Bone marrow smear. Brightfield microscopy, 40× oil immersion — 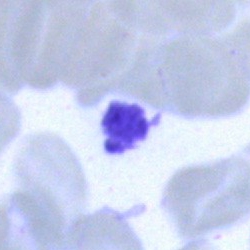Morphological class: artifact.